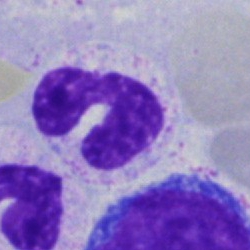

A neutrophil (segmented) on a bone marrow smear.